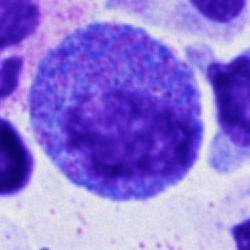Q: Which cell type is shown here?
A: It is a progranulocyte.